Bone marrow smear. 40× oil immersion. May-Grünwald-Giemsa stain — 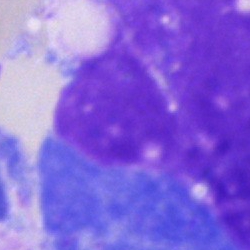
{"cell_type": "artifact"}